Brightfield, 40× oil-immersion objective; May-Grünwald-Giemsa/Pappenheim stain; bone marrow smear.
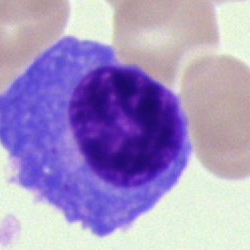

Morphology → plasma cell.